MGG-stained · bone marrow aspirate smear · 40× objective, oil immersion.
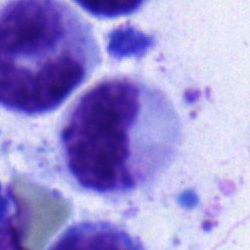Specimen: bone marrow smear.
Cell: metamyelocyte.
Lineage: myeloid.